Peripheral blood film; cropped around one cell; 100× oil immersion: 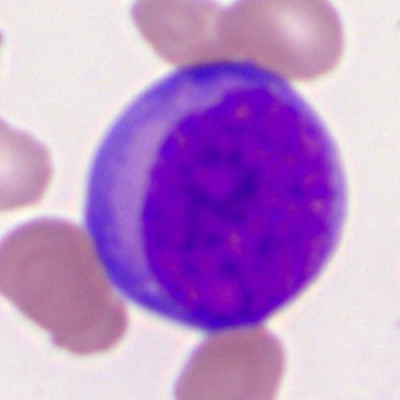Cell type = myeloid blast.